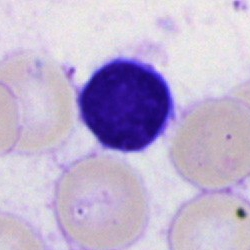

The cell shown is a lymphocyte.